Bone marrow aspirate smear: 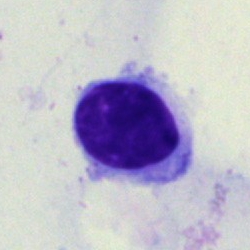Showing a lymphocyte.